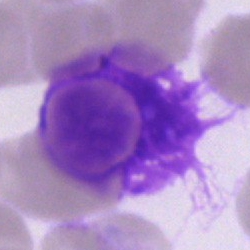 Cell type — artefact.